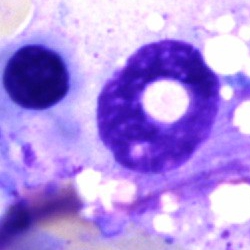

Classification = artefact.